Bone marrow smear: 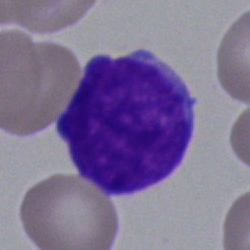

Morphology — blast cell.